Bone marrow smear.
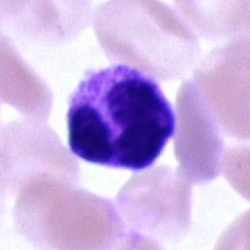{"cell_type": "neutrophil (segmented)", "lineage": "myeloid"}